Pappenheim-stained; bone marrow smear; cell of interest centered in the field — 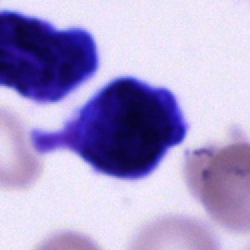 {"cell_type": "unidentifiable cell"}